Bone marrow aspirate smear — 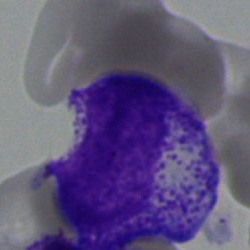
Myelocyte.